Bone marrow smear. Image size 250×250 — 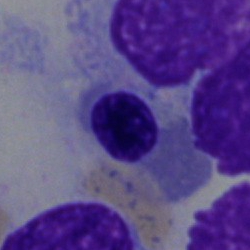Cell type: nucleated red cell.